Bone marrow smear; Pappenheim-stained; cell of interest centered in the field: 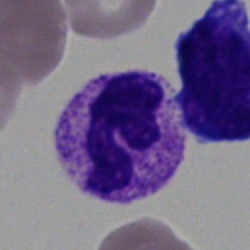
Showing a neutrophil (segmented).